Bone marrow aspirate smear.
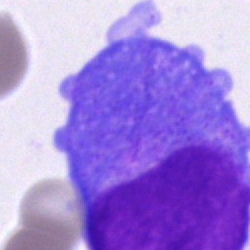

Morphological class = blast.